Bone marrow smear. 250×250 px: 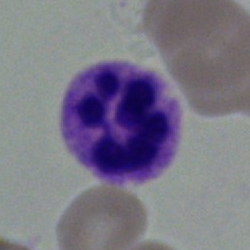Q: What is shown here?
A: This is a neutrophil (segmented).